Cropped around one cell; peripheral blood smear.
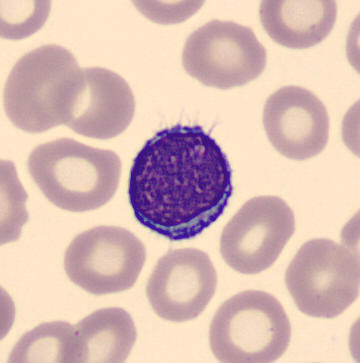Morphological class — lymphocyte.